Bone marrow smear: 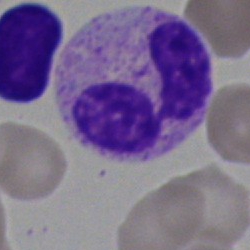 Cell type: segmented neutrophil.